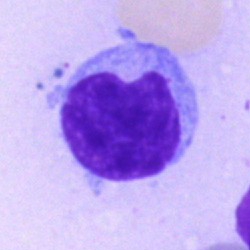Impression — lymphocyte.